Bone marrow aspirate smear. 250×250 px.
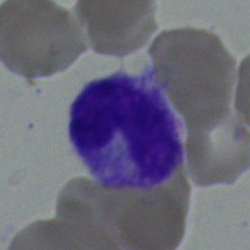
Cell type — band-form neutrophil.